Bone marrow aspirate smear · brightfield, 40× oil-immersion objective — 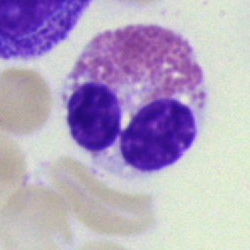
The classification is eosinophilic granulocyte.